Bone marrow smear: 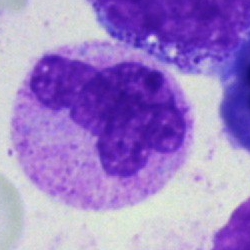Cell — segmented neutrophil.